Bone marrow smear: 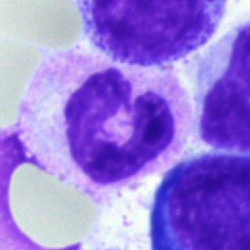
{"cell_type": "neutrophil (segmented)"}